Peripheral blood smear. 100× objective, oil immersion.
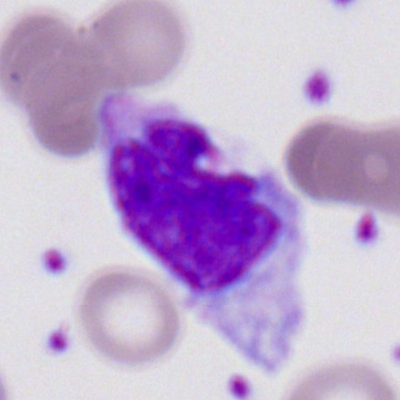{"cell_type": "monocyte", "lineage": "myeloid"}